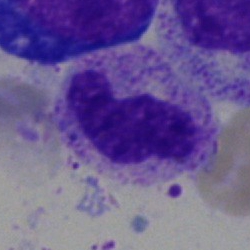

A neutrophil (segmented) on a bone marrow smear.